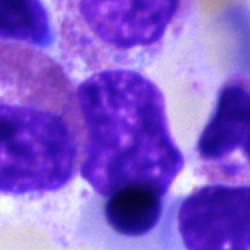 Q: What is shown here?
A: Artifact.